MGG-stained. Bone marrow smear:
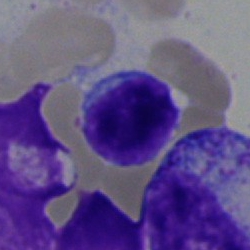

Specimen: bone marrow aspirate smear.
Classification: lymphocyte.